100× oil immersion, 14.14 px/µm. Peripheral blood film.
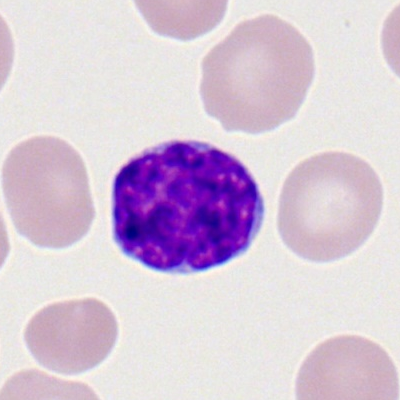Morphology consistent with a typical lymphocyte.